Bone marrow aspirate smear; 250 by 250 pixels: 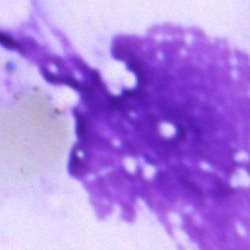
Showing an artefact.